Bone marrow aspirate smear.
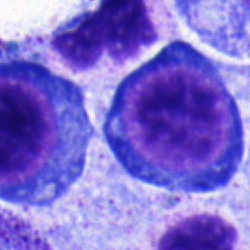

Cell at the center identified as a normoblast.